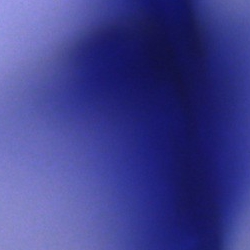Impression → artefact.